250 by 250 pixels. Bone marrow smear:
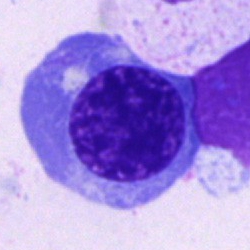Q: What is the morphological classification of this cell?
A: A normoblast.